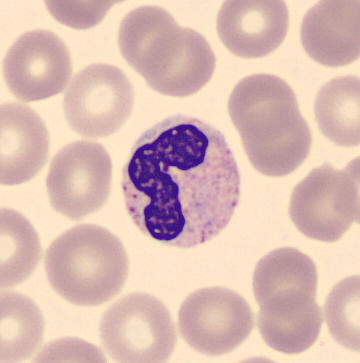 Specimen: peripheral blood smear.
Cell: stab cell.